Peripheral blood film — 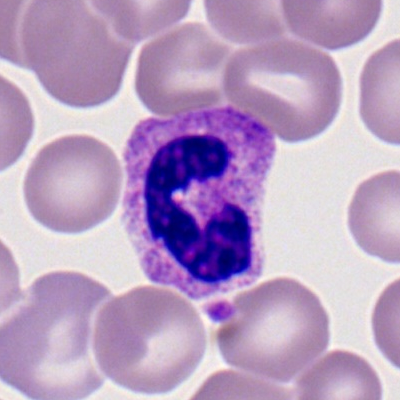Impression → segmented neutrophil.